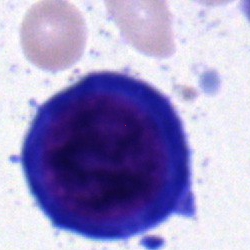Bone marrow smear showing a pronormoblast.